Bone marrow aspirate smear · May-Grünwald-Giemsa stain.
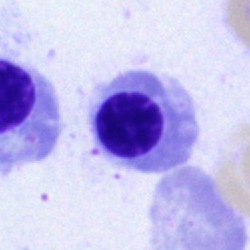

Cell type — erythroblast.